Bone marrow smear.
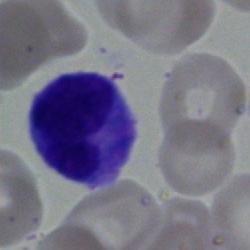

{"cell_type": "monocyte", "lineage": "myeloid"}